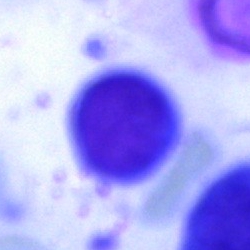

Q: What cell is this?
A: It is an unidentifiable cell.